Bone marrow smear.
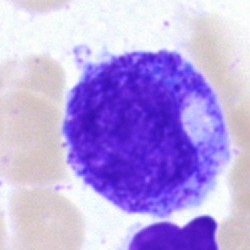

Morphology → progranulocyte.